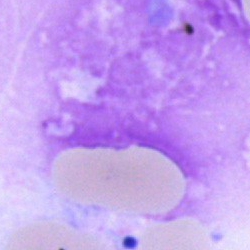 Q: What is shown here?
A: It is an artifact.